Bone marrow aspirate smear.
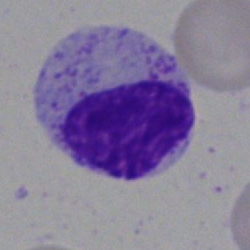
The cell shown is a myelocyte.